Peripheral blood film
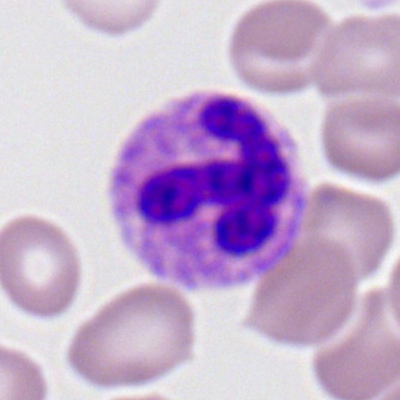
Q: What cell is this?
A: Segmented neutrophil.